Field centered on one cell; bone marrow aspirate smear; May-Grünwald-Giemsa/Pappenheim stain
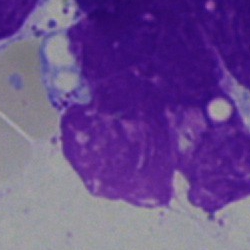The cell shown is an artefact.